Bone marrow smear.
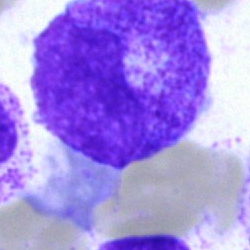

Impression → stab cell.